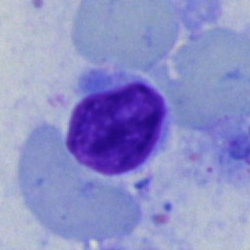
A lymphocyte on a bone marrow smear.